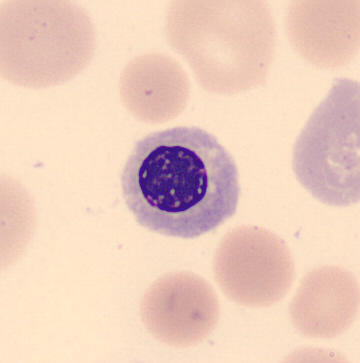
Image: May-Grünwald-Giemsa-stained; peripheral blood smear.
Nucleated red cell.